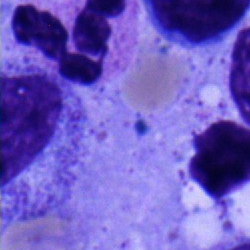Bone marrow smear showing a promyelocyte.